250 by 250 pixels. Bone marrow smear
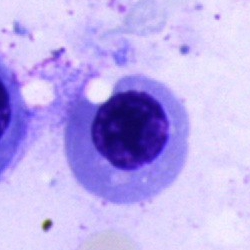

Classification: nucleated red cell.